Bone marrow aspirate smear.
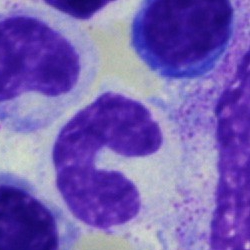A band-form neutrophil.